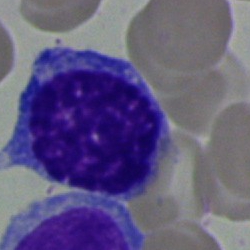 Cell type — nucleated red cell.